Cropped around one cell; bone marrow smear; 250×250 px — 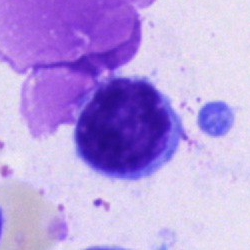 Q: What is the morphological classification of this cell?
A: This is a lymphocyte.